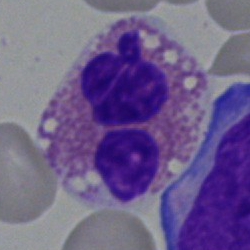Impression → eosinophil.